Bone marrow aspirate smear: 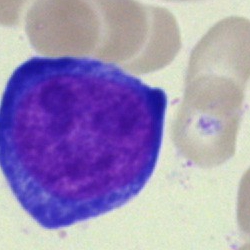

Specimen: bone marrow smear.
Cell type: pronormoblast.